Bone marrow smear — 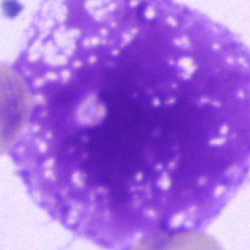
Cell = artefact.